Peripheral blood smear · 400 by 400 pixels.
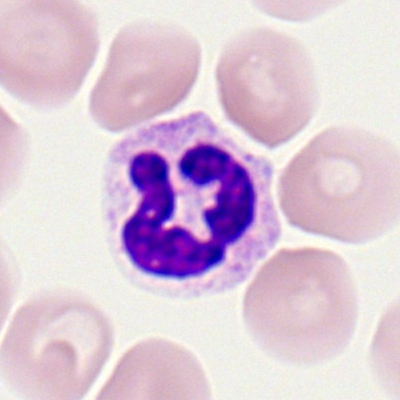 A segmented neutrophil.